Bone marrow smear.
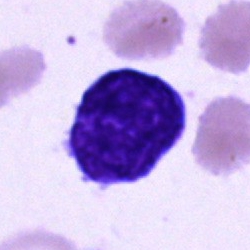
A blast cell.